Bone marrow aspirate smear · 40× objective, oil immersion · cell of interest centered in the field.
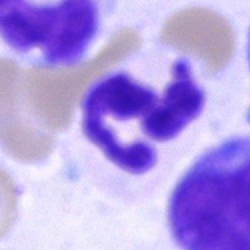
This is a neutrophil (segmented).